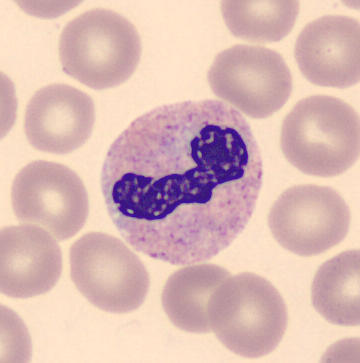 Identified as a band neutrophil.